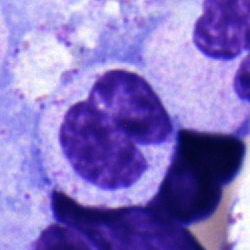 A metamyelocyte.